Image size 250×250; bone marrow smear; single-cell crop:
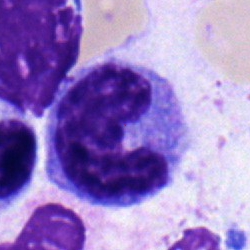Cell at the center identified as a monocyte.